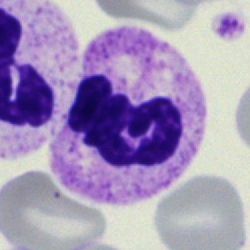
This is a segmented neutrophil.